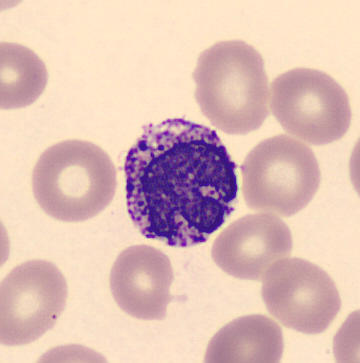Q: What is this?
A: Basophil.

Acquisition: Peripheral blood film.